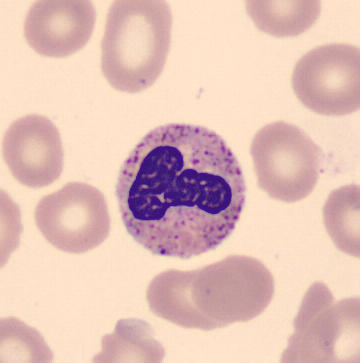

Morphology → band-form neutrophil. Peripheral blood film.